Cropped around one cell · MGG-stained · bone marrow smear: 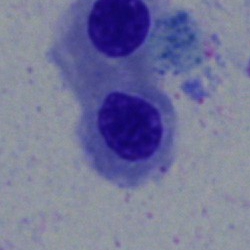 This is a nucleated red blood cell.